Bone marrow aspirate smear · May-Grünwald-Giemsa stain: 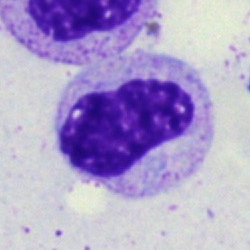Morphology → neutrophil (band).